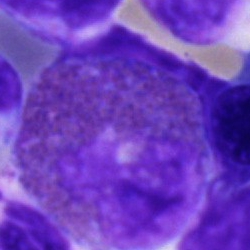This is an eosinophilic granulocyte.